40× objective, oil immersion; bone marrow aspirate smear; 250×250 px — 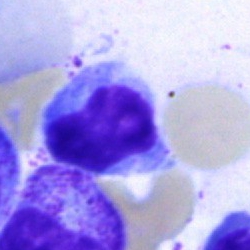

Cell at the center identified as a lymphocyte.